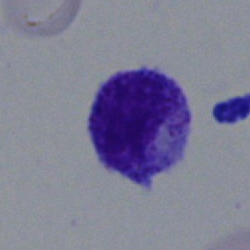

Showing a lymphocyte.